Single-cell crop · peripheral blood film — 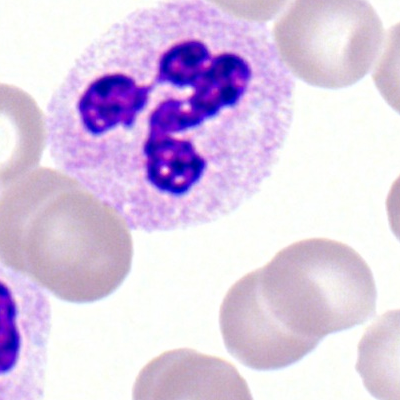 Q: Identify the cell.
A: A polymorphonuclear neutrophil.